Bone marrow aspirate smear · MGG-stained
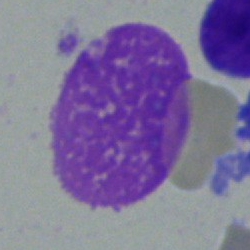
The cell shown is an artefact.